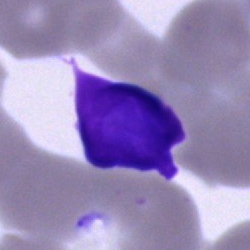 Q: What is shown here?
A: It is an artefact.